Image size 250×250; cropped around one cell; bone marrow aspirate smear
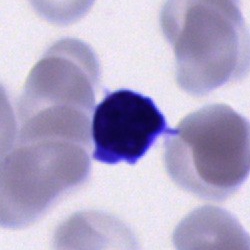
Specimen: bone marrow aspirate smear.
Cell: unidentifiable cell.